Peripheral blood film: 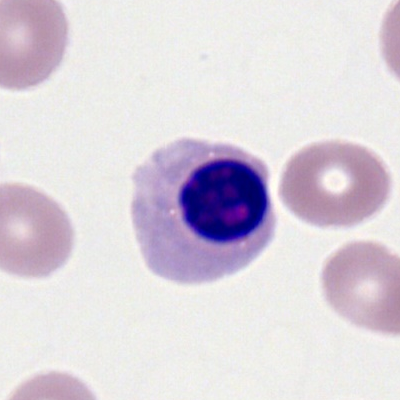

Showing an erythroblast.